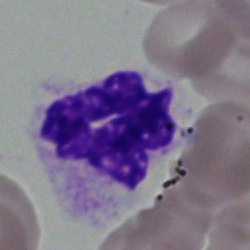 A polymorphonuclear neutrophil on a bone marrow smear.